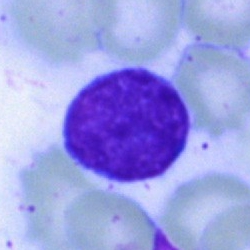Morphological class — lymphocyte.